Bone marrow aspirate smear
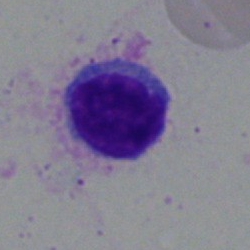Cell — lymphocyte.